40× objective, oil immersion; bone marrow smear:
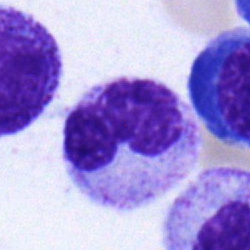Q: What type of cell is this?
A: This is a neutrophil (segmented).